Bone marrow aspirate smear:
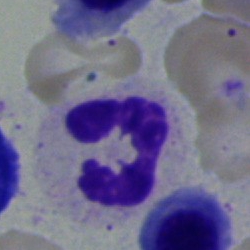 Specimen: bone marrow aspirate smear.
Morphological class: segmented neutrophil.